Image size 400×400. Peripheral blood film — 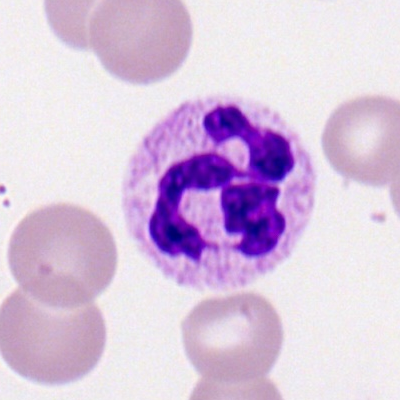 This is a polymorphonuclear neutrophil.